Bone marrow smear — 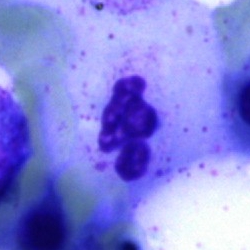

Q: What is shown here?
A: It is an artefact.